Bone marrow aspirate smear.
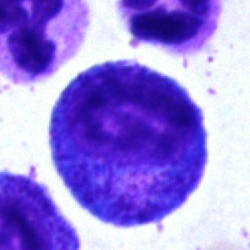A progranulocyte.